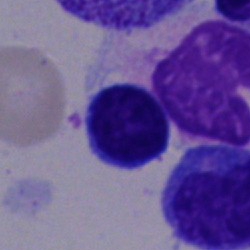
Morphology consistent with a lymphocyte.